May-Grünwald-Giemsa stain · 250×250 · bone marrow smear — 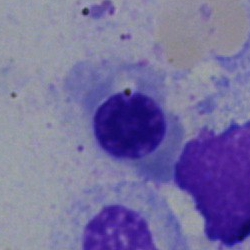
Showing a nucleated red blood cell.